Bone marrow smear.
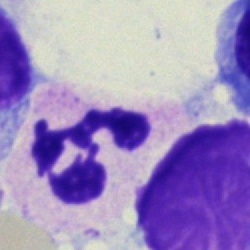
Morphological class: polymorphonuclear neutrophil.